Single-cell crop; bone marrow smear.
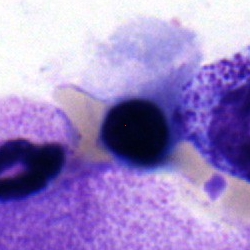

Q: Which cell type is shown here?
A: It is a nucleated red cell.